Bone marrow aspirate smear · brightfield microscopy, 40× oil immersion:
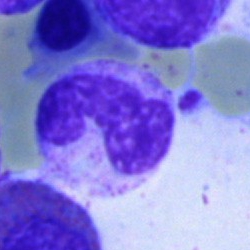
Q: Identify the cell.
A: It is a band-form neutrophil.